Bone marrow smear. Cell of interest centered in the field. May-Grünwald-Giemsa/Pappenheim stain: 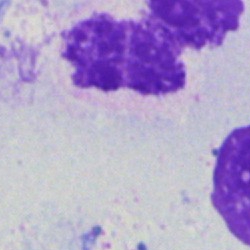

Artifact.